Image size 250×250; bone marrow smear:
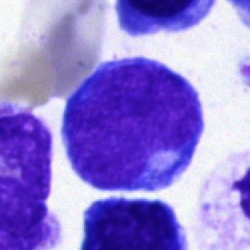

Morphology → lymphocyte.